Bone marrow smear · 250 by 250 pixels — 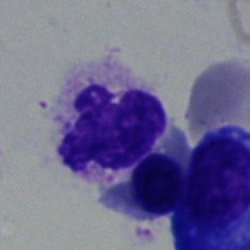
Q: What cell is this?
A: A polymorphonuclear neutrophil.